Field centered on one cell; bone marrow smear; image size 250×250:
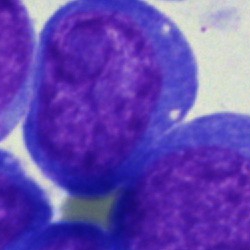
Morphology consistent with a blast cell.